Peripheral blood smear. Brightfield, 100× oil-immersion objective:
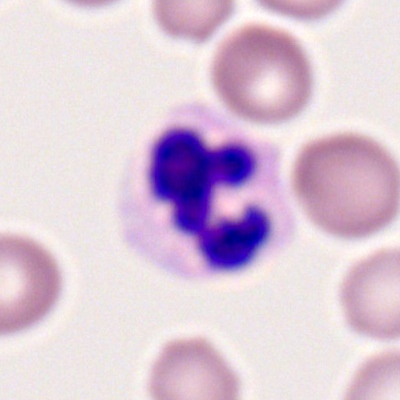The classification is neutrophil (segmented).